Field centered on one cell. Bone marrow aspirate smear — 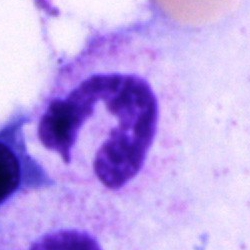 Cell type = polymorphonuclear neutrophil.